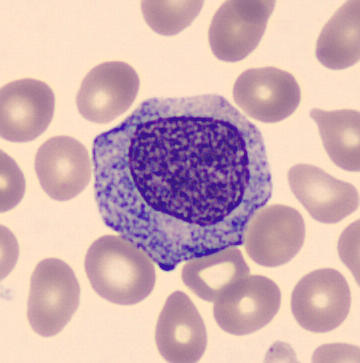
Preparation: 360×363. CellaVision DM96. Peripheral blood smear.

The cell is progranulocyte.